Bone marrow smear — 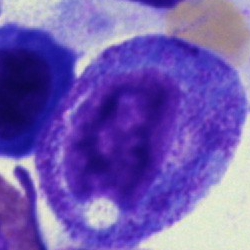

{"cell_type": "progranulocyte", "lineage": "myeloid"}